Bone marrow smear
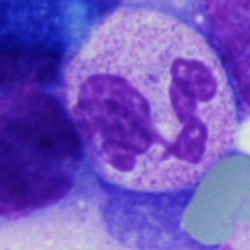
Q: Identify the cell.
A: A segmented neutrophil.